Bone marrow aspirate smear · 40× objective, oil immersion — 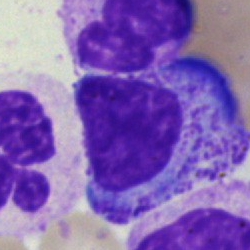

Promyelocyte.